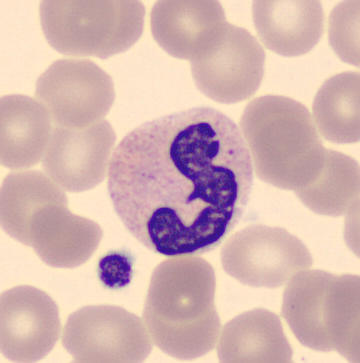 Showing a neutrophil (segmented).